Bone marrow smear
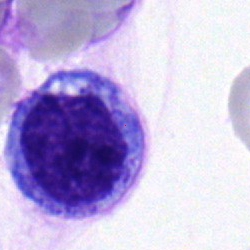 Polymorphonuclear neutrophil.